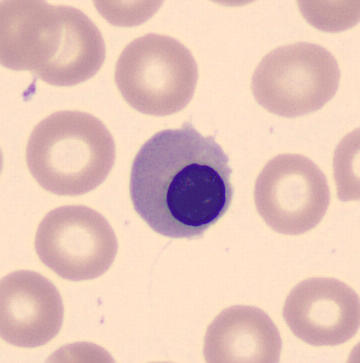
Image: Peripheral blood film. Identified as a nucleated red blood cell.